Cell of interest centered in the field; 40× oil immersion; bone marrow aspirate smear — 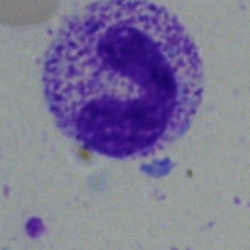 Morphology consistent with a band-form neutrophil.